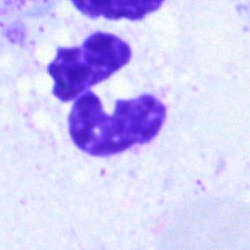

This is a neutrophil (segmented).